Bone marrow aspirate smear — 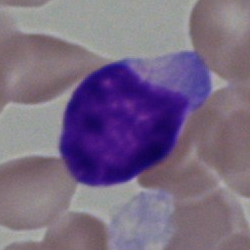
This is a blast cell.